May-Grünwald-Giemsa/Pappenheim stain. 250×250 px. Bone marrow smear
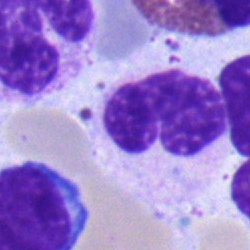Specimen: bone marrow smear.
Classification: band neutrophil.